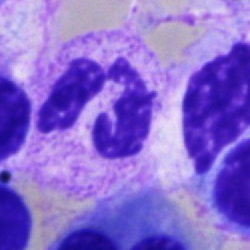

Specimen: bone marrow smear.
Cell: neutrophil (segmented).